Bone marrow aspirate smear · brightfield microscopy, 40× oil immersion · field centered on one cell: 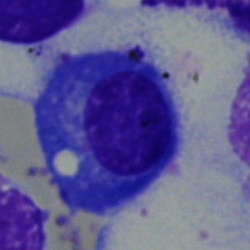Specimen: bone marrow smear.
Cell type: plasmacyte.